250×250; bone marrow smear
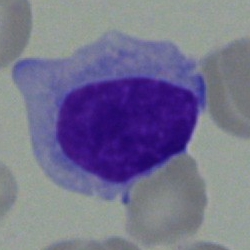

Morphology → lymphocyte.